400×400. Peripheral blood film: 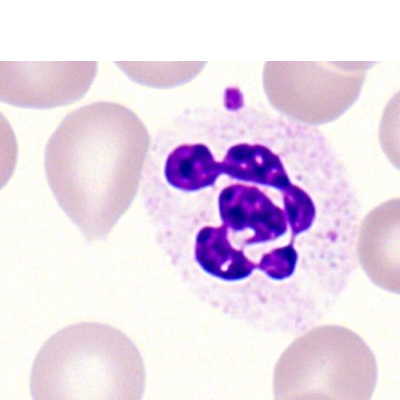
Q: Which cell type is shown here?
A: This is a neutrophil (segmented).